Cropped around one cell; bone marrow aspirate smear; MGG-stained
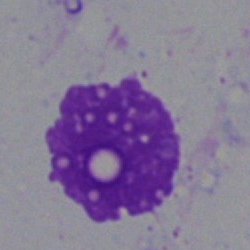

{"cell_type": "artefact"}